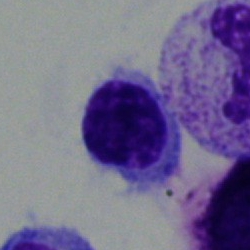
Q: What cell is this?
A: It is a lymphocyte.